Bone marrow smear:
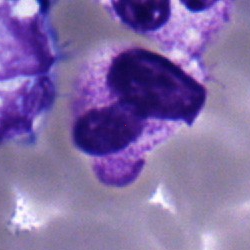Cell type: polymorphonuclear neutrophil.